40× objective, oil immersion; bone marrow aspirate smear; cropped around one cell: 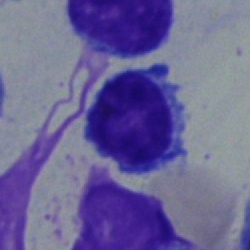 Lymphocyte.